Bone marrow aspirate smear. Pappenheim-stained — 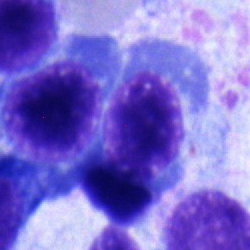The cell type is nucleated red cell.